Bone marrow smear. 250 by 250 pixels
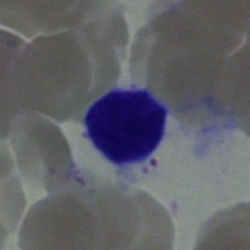
Q: Which cell type is shown here?
A: It is a lymphocyte.